40× oil immersion; cropped around one cell; bone marrow aspirate smear: 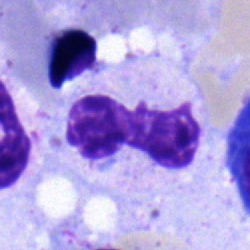 Morphology → neutrophil (band).